Bone marrow aspirate smear. Brightfield microscopy, 40× oil immersion — 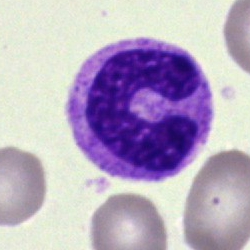Morphology consistent with a neutrophil (band).